Bone marrow smear: 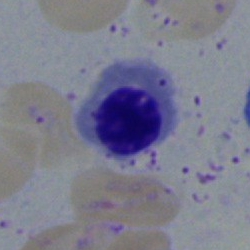{"cell_type": "nucleated red cell"}